MGG-stained · single-cell crop · bone marrow smear — 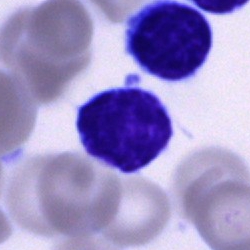 Q: What is shown here?
A: It is a lymphocyte.